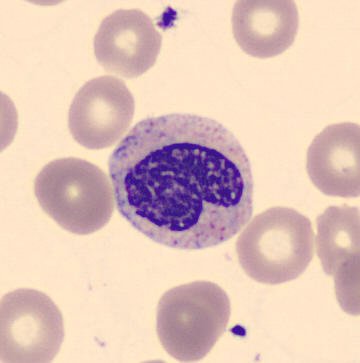

Peripheral blood smear. A metamyelocyte.